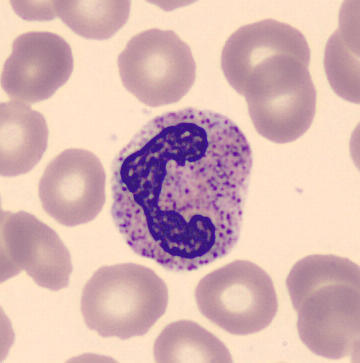
Peripheral blood smear. Showing a polymorphonuclear neutrophil.